Bone marrow smear
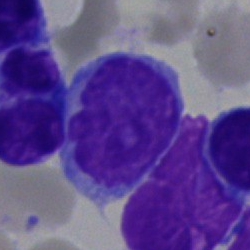
Specimen: bone marrow smear.
Classification: lymphocyte.
Lineage: lymphoid.